Bone marrow aspirate smear:
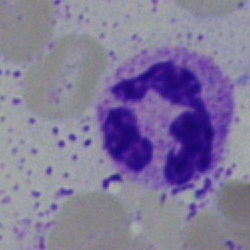Specimen: bone marrow smear.
Cell: segmented neutrophil.
Lineage: myeloid.